Bone marrow aspirate smear — 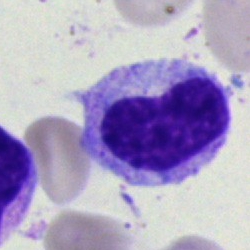
Q: What cell is this?
A: This is a band neutrophil.